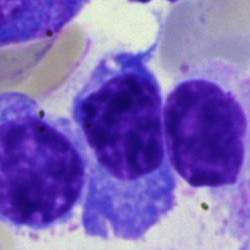 Morphological class: plasmacyte.